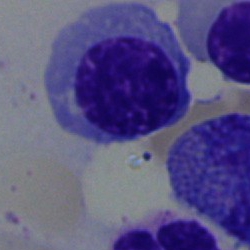 The classification is nucleated red blood cell.